Bone marrow smear. Brightfield microscopy, 40× oil immersion:
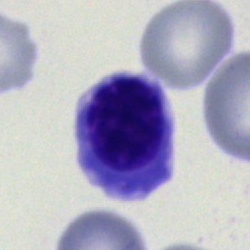

Specimen: bone marrow smear.
Cell: nucleated red cell.
Lineage: erythroid.